Bone marrow smear — 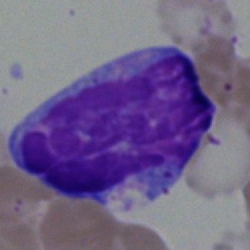Morphological class — blast.